Single-cell crop. Bone marrow smear — 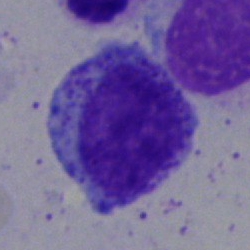 Showing a myelocyte.